Bone marrow smear · cell of interest centered in the field: 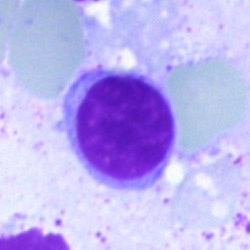Cell — lymphocyte.